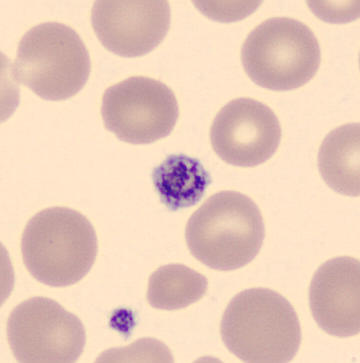 This is a platelet.
360×363 px · peripheral blood smear.